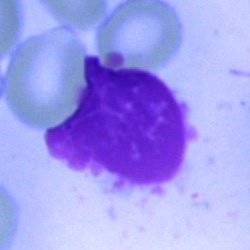Q: What is shown here?
A: Artefact.